MGG-stained. 40× objective, oil immersion. Bone marrow aspirate smear.
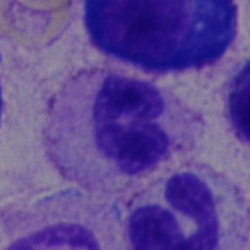Classification — polymorphonuclear neutrophil.